Bone marrow smear:
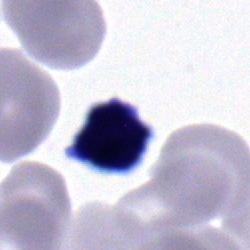 Impression — lymphocyte.